Bone marrow smear; 40× objective, oil immersion: 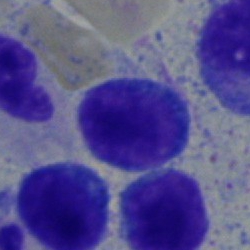 Impression — lymphocyte.